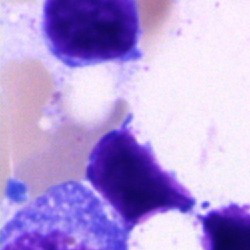Q: What is shown here?
A: It is an artefact.